Pappenheim-stained. Bone marrow smear. Single-cell crop.
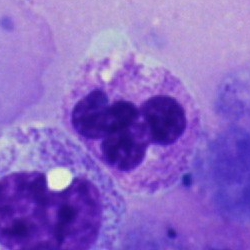The cell shown is a polymorphonuclear neutrophil.